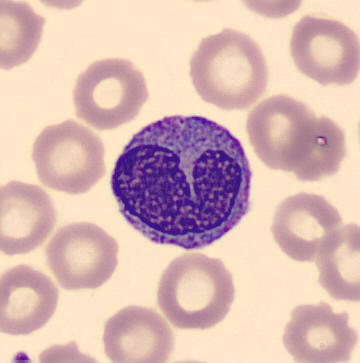

Morphological class: monocyte.
Preparation: Cropped around one cell. Peripheral blood film. May-Grünwald-Giemsa-stained.